Bone marrow smear
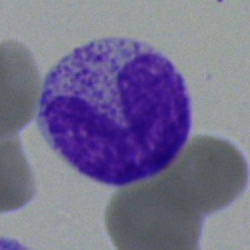
Showing a band neutrophil.